MGG-stained. 250×250. Bone marrow smear.
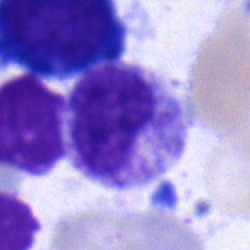
Metamyelocyte.